Bone marrow aspirate smear · 250×250:
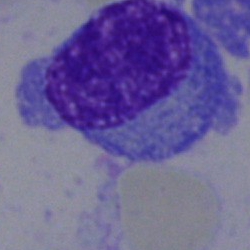Morphology consistent with a plasma cell.